40× oil immersion; bone marrow aspirate smear:
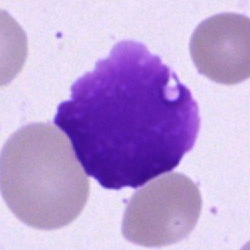

Cell — artefact.